Bone marrow aspirate smear · 250×250.
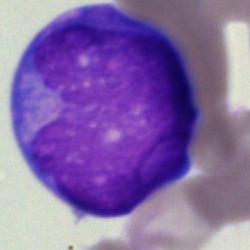
This is a blast.